Peripheral blood film — 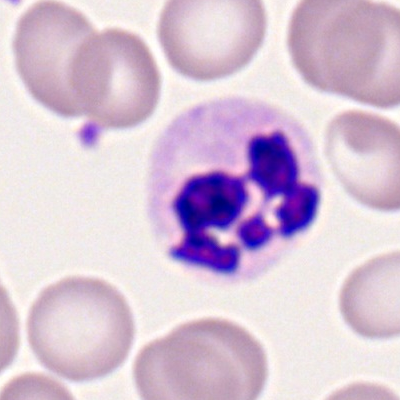

Impression — polymorphonuclear neutrophil.